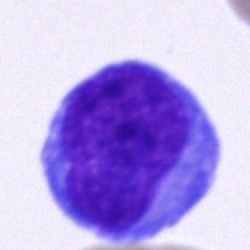Q: Identify the cell.
A: This is a blast cell.